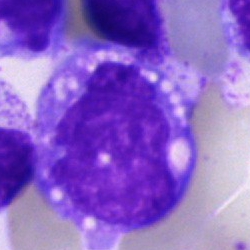
{"cell_type": "monocyte"}